Peripheral blood smear; 100× objective, oil immersion: 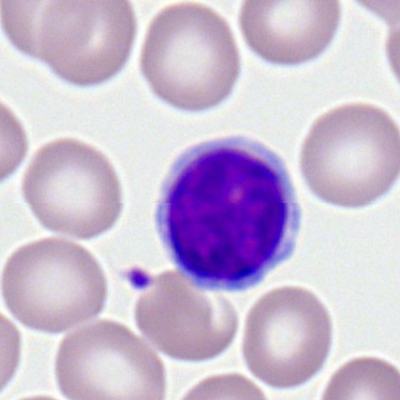

Morphology consistent with a lymphocyte.